Bone marrow smear. 250 by 250 pixels. Brightfield, 40× oil-immersion objective:
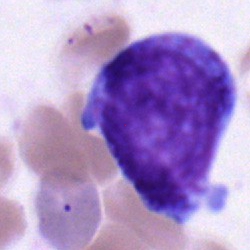
Morphology → promyelocyte.